Bone marrow smear: 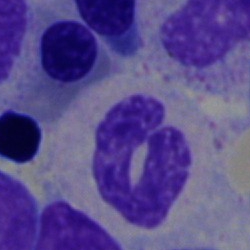Specimen: bone marrow aspirate smear.
Classification: segmented neutrophil.